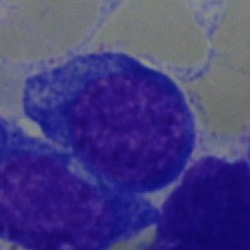Morphological class — proerythroblast.